40× oil immersion. Bone marrow aspirate smear. MGG-stained.
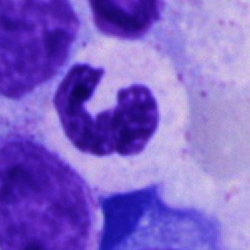Cell = neutrophil (segmented).